Bone marrow smear — 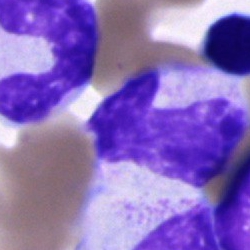

Impression → unidentifiable cell.